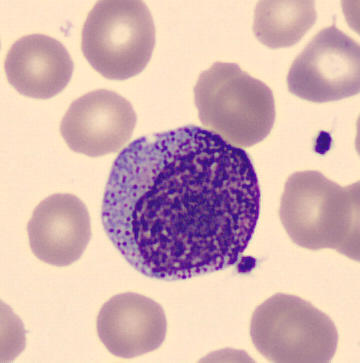

A progranulocyte.